Bone marrow aspirate smear:
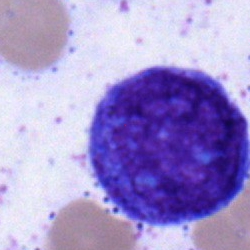 Specimen: bone marrow aspirate smear.
Classification: blast.